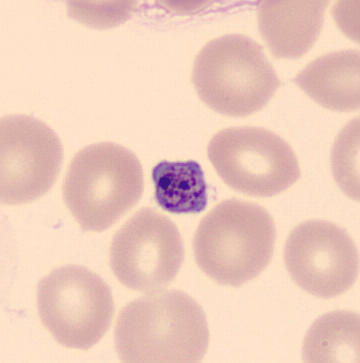

Impression — platelet.